Bone marrow smear
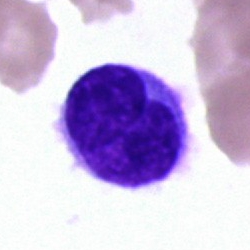Q: What is shown here?
A: A hairy cell.